Brightfield, 40× oil-immersion objective. Bone marrow smear: 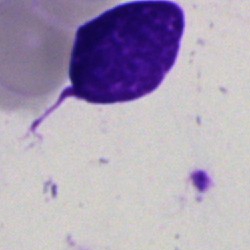
Showing an artifact.